Field centered on one cell · peripheral blood film: 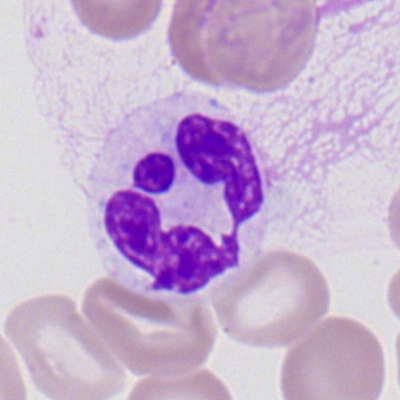
This is a segmented neutrophil.